MGG-stained; bone marrow aspirate smear:
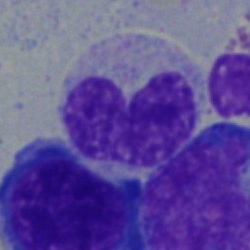
Q: Which cell type is shown here?
A: A neutrophil (band).